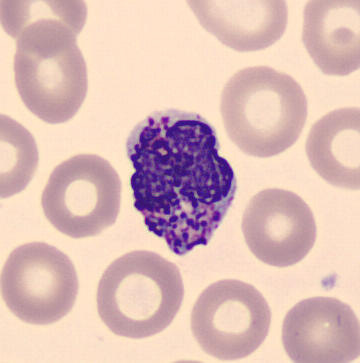 Image: Cropped around one cell. Peripheral blood smear.
A basophil.